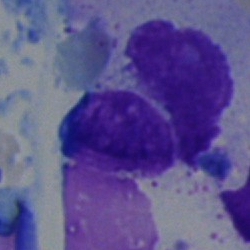
Cell: artifact.